Bone marrow aspirate smear. Single-cell crop. Brightfield microscopy, 40× oil immersion.
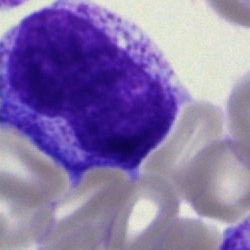Impression — metamyelocyte.